Bone marrow aspirate smear
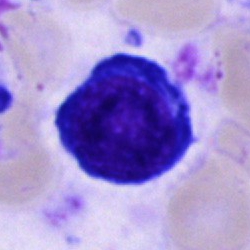 A pronormoblast.